250×250 px. Brightfield, 40× oil-immersion objective. Bone marrow smear — 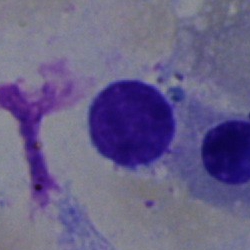

Cell: lymphocyte.